Bone marrow smear · May-Grünwald-Giemsa stain
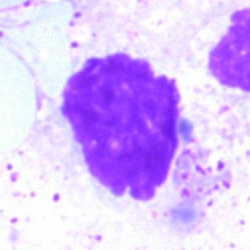Cell at the center identified as an artefact.